Bone marrow smear:
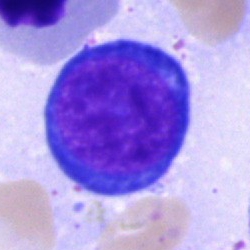
Morphology consistent with a proerythroblast.